Bone marrow aspirate smear; single-cell crop.
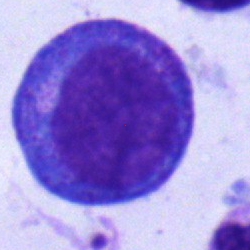

Cell = promyelocyte.